Peripheral blood smear — 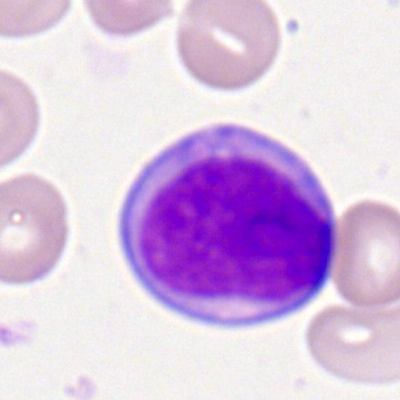
Specimen: peripheral blood smear.
Cell type: myeloid blast.
Lineage: myeloid.